Bone marrow smear. Field centered on one cell:
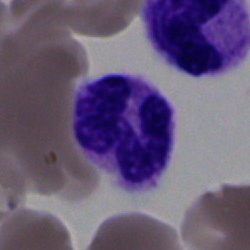 Specimen: bone marrow aspirate smear.
Classification: neutrophil (segmented).
Lineage: myeloid.